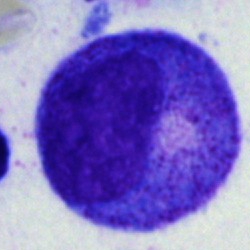
Specimen: bone marrow smear.
Cell: promyelocyte.
Lineage: myeloid.